250 by 250 pixels; bone marrow smear
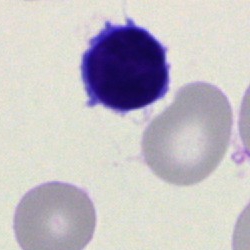
Classification: lymphocyte.